Bone marrow aspirate smear · MGG-stained:
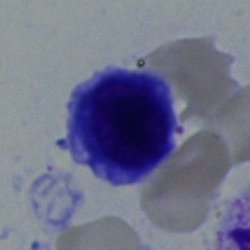 {"cell_type": "nucleated red cell"}